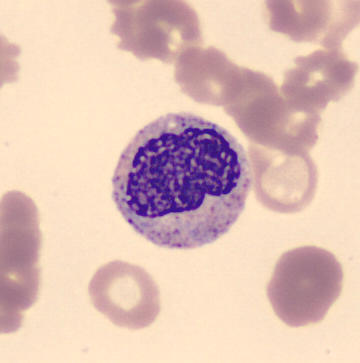The cell is metamyelocyte.